Brightfield microscopy, 40× oil immersion · bone marrow smear
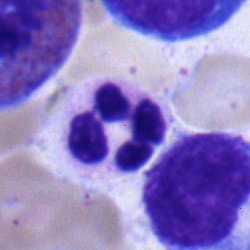 A segmented neutrophil.